May-Grünwald-Giemsa/Pappenheim stain; bone marrow smear; 250×250 — 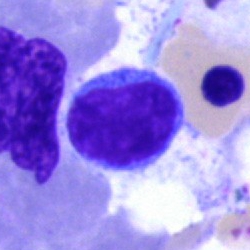
Cell at the center identified as a lymphocyte.